Cell of interest centered in the field · peripheral blood film · Romanowsky stain — 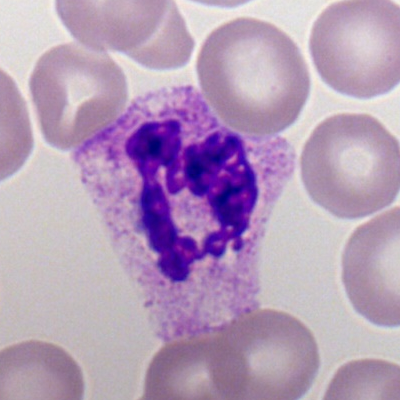 Q: What is shown here?
A: It is a neutrophil (segmented).